Bone marrow smear; image size 250×250 — 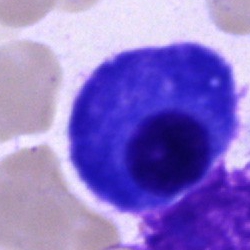

Specimen: bone marrow aspirate smear.
Cell type: plasmacyte.